Bone marrow aspirate smear — 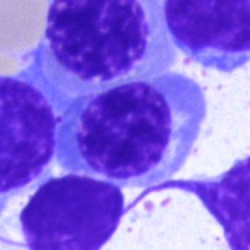

The classification is nucleated red cell.